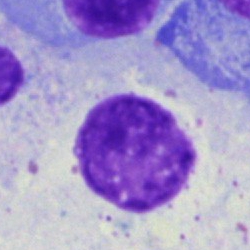 Q: What is shown here?
A: An artefact.